Bone marrow smear; 40× oil immersion.
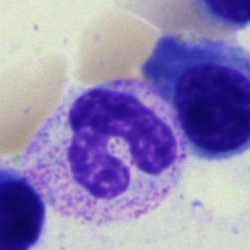

The cell type is band neutrophil.